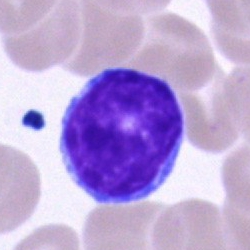Cell type: lymphocyte.